Bone marrow smear — 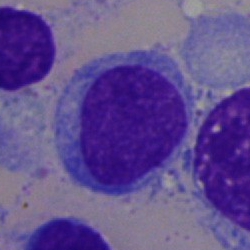
This is a lymphocyte.